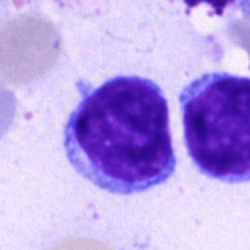 A lymphocyte on a bone marrow smear.